Bone marrow aspirate smear · 40× objective, oil immersion · cropped around one cell: 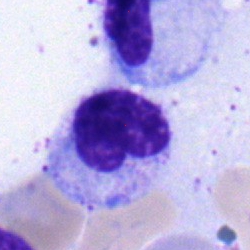Morphology → metamyelocyte.